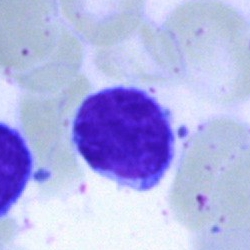Morphology consistent with a lymphocyte.